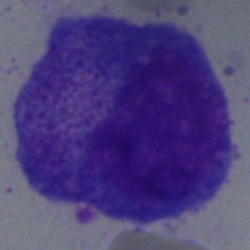 The cell type is promyelocyte.